Bone marrow smear: 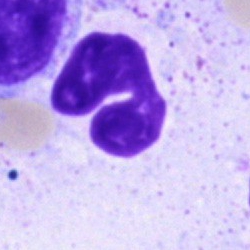
This is a neutrophil (segmented).